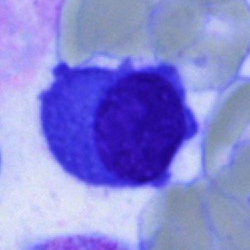The classification is plasma cell.